Brightfield, 40× oil-immersion objective · bone marrow aspirate smear · MGG-stained: 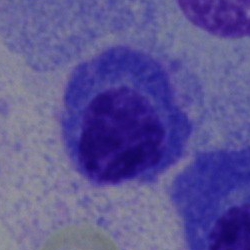{"cell_type": "plasma cell"}